MGG stain · imaged on a CellaVision DM96 analyser · peripheral blood smear
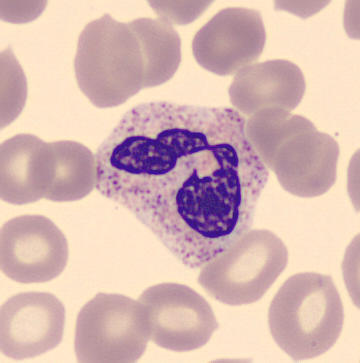

Cell type = neutrophil (segmented).